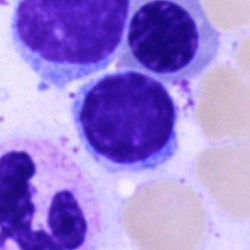
Morphology consistent with a lymphocyte.